Single-cell crop · bone marrow aspirate smear · 250×250.
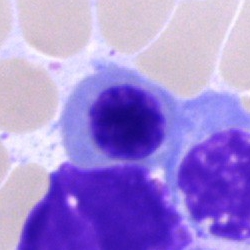
Cell: normoblast.